Bone marrow aspirate smear — 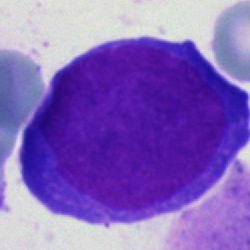

Specimen: bone marrow aspirate smear.
Cell type: blast.